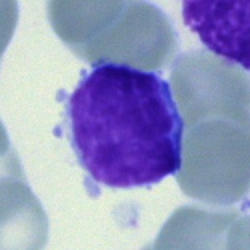

{"cell_type": "lymphocyte"}